Bone marrow aspirate smear.
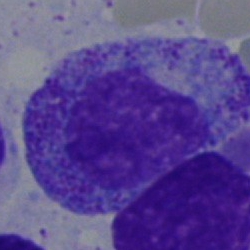Morphology consistent with a promyelocyte.